Peripheral blood film · 100× oil immersion, 14.14 px/µm
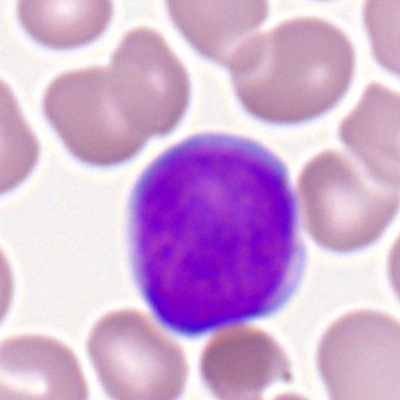

Specimen: peripheral blood smear.
Classification: myeloid blast.